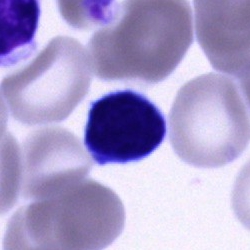Specimen: bone marrow aspirate smear.
Morphological class: lymphocyte.